Image size 400×400; peripheral blood smear:
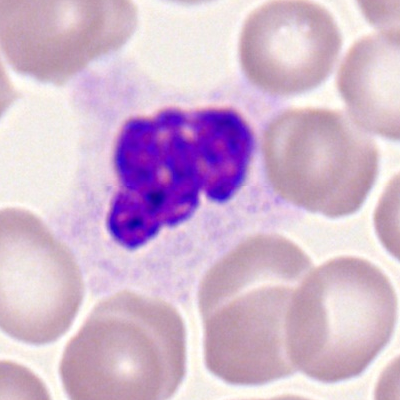
Cell — neutrophil (segmented).